Bone marrow smear.
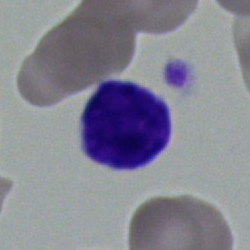Morphological class = lymphocyte.